Bone marrow aspirate smear · field centered on one cell:
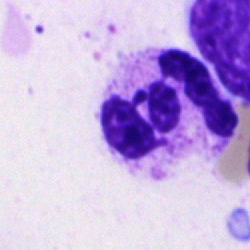 Segmented neutrophil.